Peripheral blood smear. 360×363 px. CellaVision DM96 digital cell image:
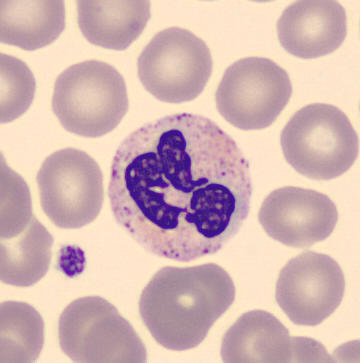
Q: Identify the cell.
A: This is a neutrophil (segmented).